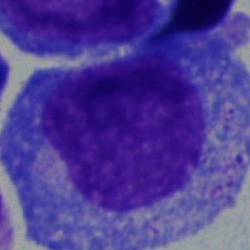
Cell type = progranulocyte.